Bone marrow aspirate smear.
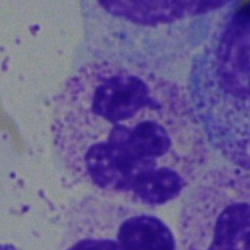 Morphology — polymorphonuclear neutrophil.